Bone marrow smear · May-Grünwald-Giemsa/Pappenheim stain.
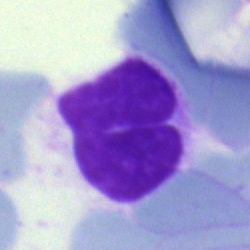
Cell type = artifact.